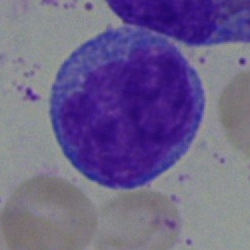A blast cell.